Bone marrow smear.
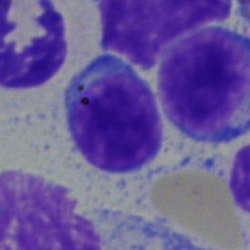 {"cell_type": "lymphocyte"}